May-Grünwald-Giemsa stain · 250×250 · bone marrow aspirate smear:
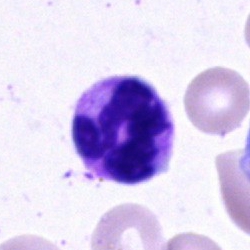
Cell at the center identified as a segmented neutrophil.